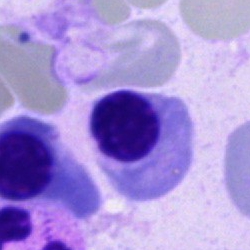

Morphological class — blast.